Brightfield microscopy, 40× oil immersion · bone marrow smear.
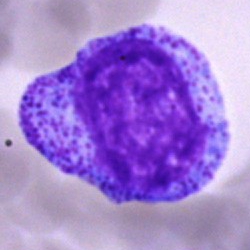This is a progranulocyte.